Bone marrow smear — 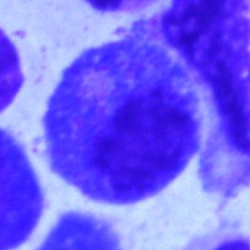
Q: What type of cell is this?
A: This is a promyelocyte.